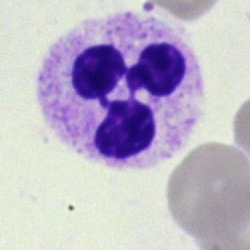

The cell type is segmented neutrophil.